Brightfield microscopy, 40× oil immersion · MGG-stained · bone marrow aspirate smear
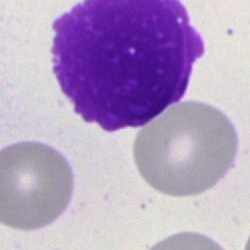 The cell shown is an artefact.